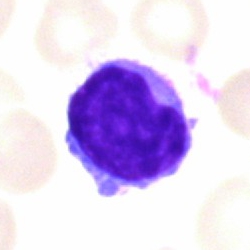 Cell: lymphocyte.